Pappenheim-stained. Bone marrow smear: 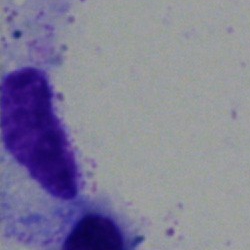Cell = artefact.